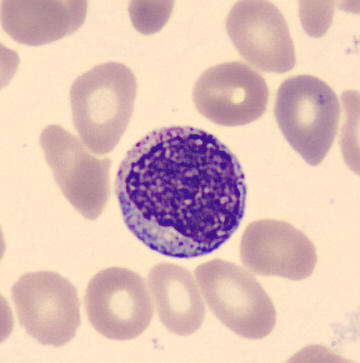
Peripheral blood film. Q: What is shown here?
A: It is a myelocyte.